May-Grünwald-Giemsa stain. Bone marrow aspirate smear: 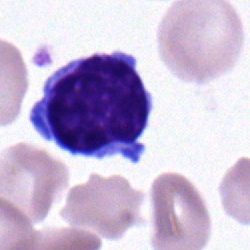 Cell = lymphocyte.